Pappenheim-stained. Bone marrow aspirate smear.
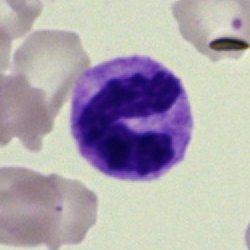

Q: Which cell type is shown here?
A: Band-form neutrophil.